Bone marrow smear
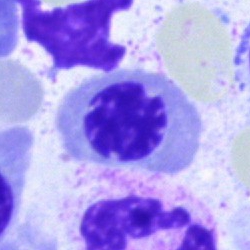
{"cell_type": "normoblast", "lineage": "erythroid"}